Bone marrow aspirate smear · cropped around one cell · 250×250.
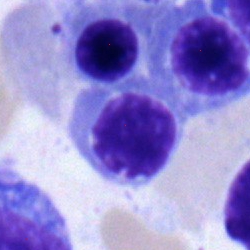Impression → nucleated red cell.